Bone marrow smear. 40× objective, oil immersion
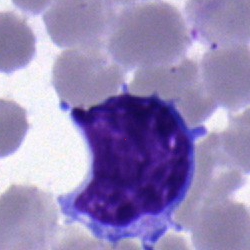

The morphological class is lymphocyte.